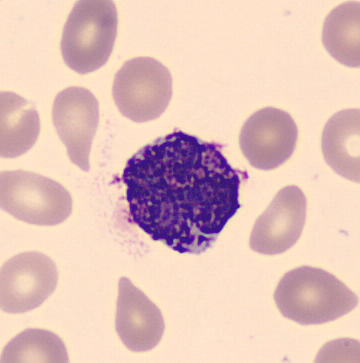
Specimen: peripheral blood smear.
Cell type: basophilic granulocyte.
Lineage: myeloid.